Bone marrow aspirate smear — 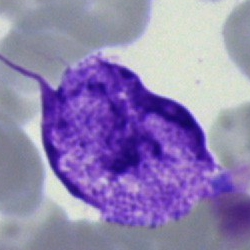
Specimen: bone marrow smear.
Morphological class: artefact.